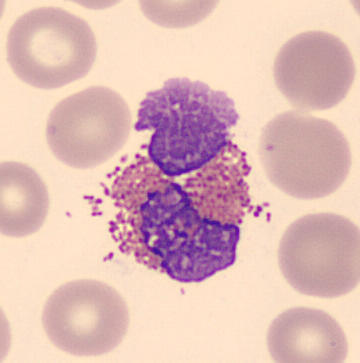 Morphological class = eosinophil.

Peripheral blood film.